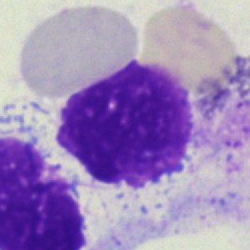 Cell = artefact.